Bone marrow aspirate smear
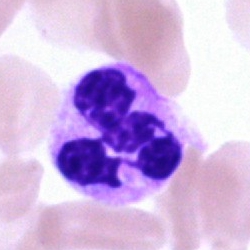 A polymorphonuclear neutrophil.